40× objective, oil immersion. Bone marrow smear
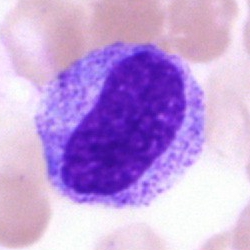Classification: metamyelocyte.